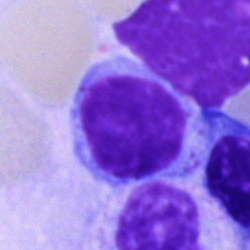
This is a lymphocyte.